Bone marrow aspirate smear: 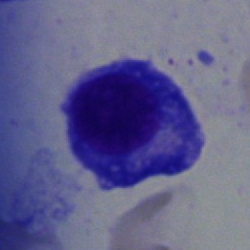
{"cell_type": "plasmacyte", "lineage": "lymphoid"}